Bone marrow smear.
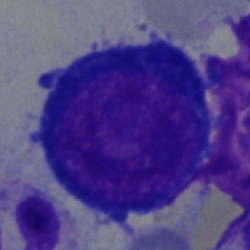
The classification is nucleated red cell.